Bone marrow aspirate smear — 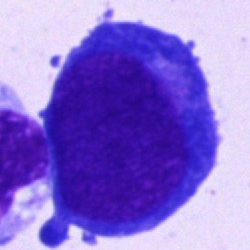

{"cell_type": "pronormoblast", "lineage": "erythroid"}